Bone marrow aspirate smear
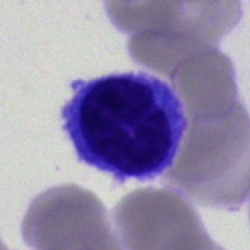

Cell at the center identified as a lymphocyte.